Bone marrow smear
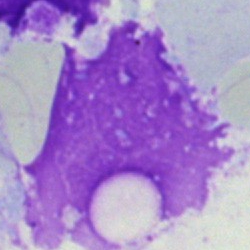
Morphology → artefact.